Bone marrow aspirate smear.
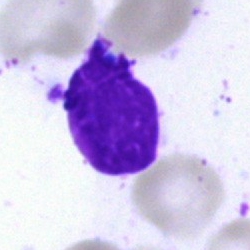{"cell_type": "artefact"}